Bone marrow smear — 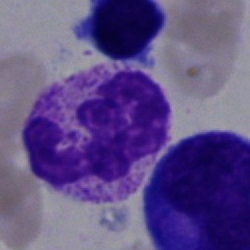
Specimen: bone marrow aspirate smear.
Morphological class: neutrophil (segmented).
Lineage: myeloid.